250×250 · bone marrow smear
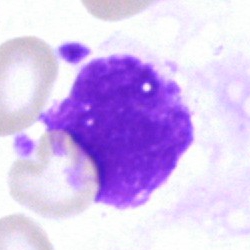

Morphology — artifact.